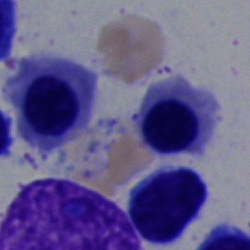 An erythroblast.